Bone marrow aspirate smear.
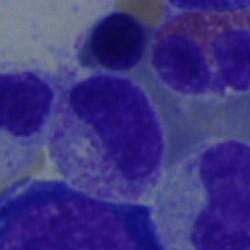

Specimen: bone marrow aspirate smear.
Classification: myelocyte.
Lineage: myeloid.